Bone marrow aspirate smear: 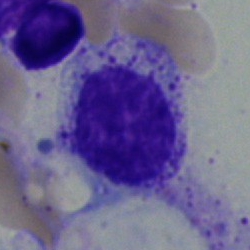This is a myelocyte.